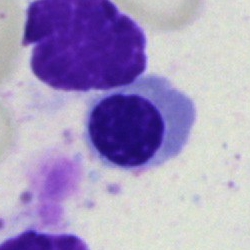 Morphological class: nucleated red cell.